40× oil immersion · bone marrow smear:
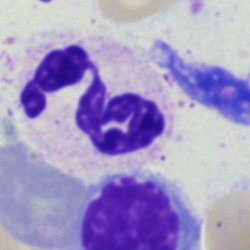 Q: What is shown here?
A: This is a polymorphonuclear neutrophil.